Bone marrow smear:
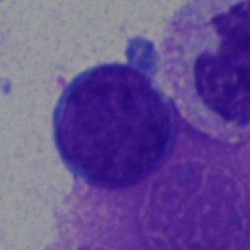

The morphological class is blast.